Bone marrow aspirate smear · brightfield, 40× oil-immersion objective
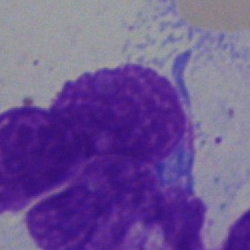

Specimen: bone marrow smear.
Morphological class: artifact.